Cropped around one cell · bone marrow smear.
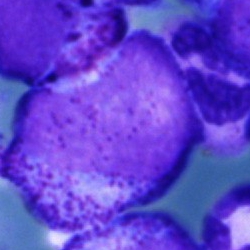
Q: Identify the cell.
A: It is a promyelocyte.